Bone marrow aspirate smear · field centered on one cell
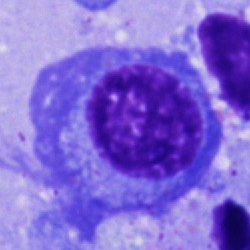

Cell — plasmacyte.